Bone marrow smear — 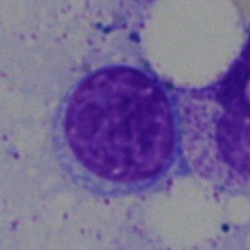 Morphology consistent with a lymphocyte.